Peripheral blood film — 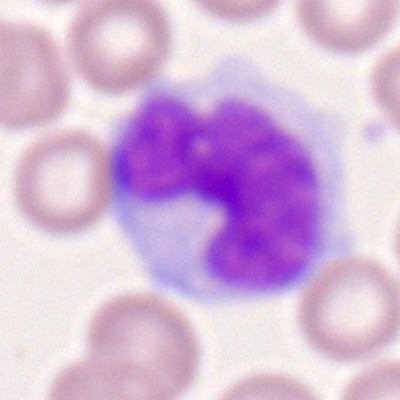 The cell shown is a monocyte.